May-Grünwald-Giemsa stain; bone marrow smear
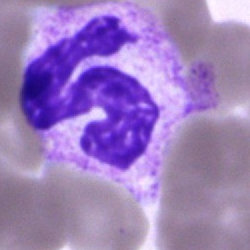
Cell type = segmented neutrophil.